Bone marrow aspirate smear · image size 250×250:
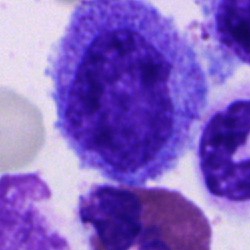

The cell is progranulocyte.